400 by 400 pixels · cell of interest centered in the field · peripheral blood film — 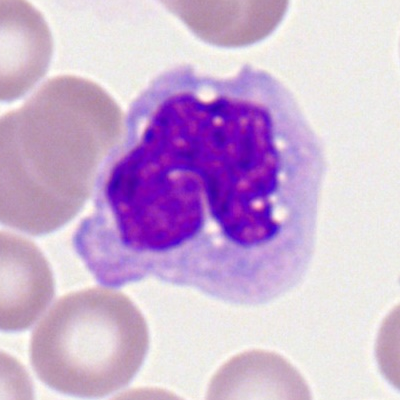Morphological class = monocyte.